Bone marrow smear. 250×250 px
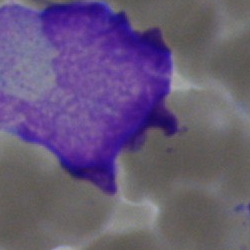 Cell type — blast cell.